Bone marrow aspirate smear
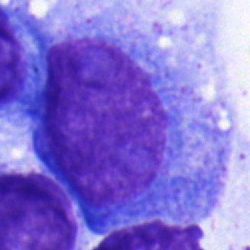

Q: What is the morphological classification of this cell?
A: A plasma cell.